Bone marrow aspirate smear · cropped around one cell: 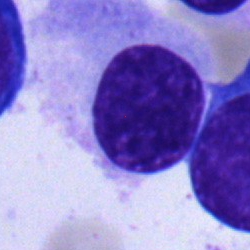
This is a plasma cell.